250×250 px. Bone marrow aspirate smear. Pappenheim-stained: 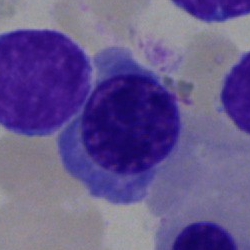
Showing a nucleated red blood cell.